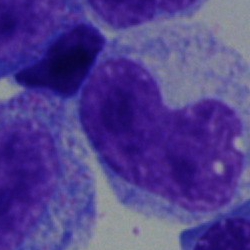

Impression — metamyelocyte.